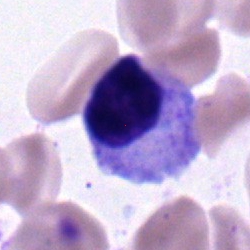 Bone marrow aspirate smear, cell at the center — myelocyte.